Peripheral blood film; 360 by 363 pixels:
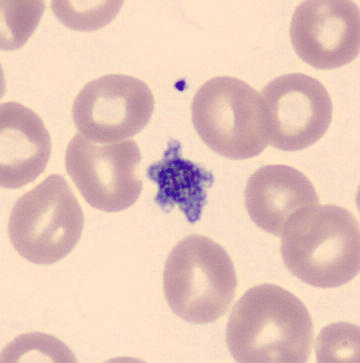
Thrombocyte.